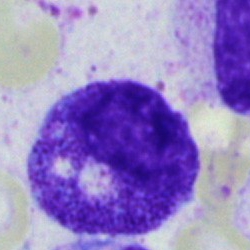 Morphological class — progranulocyte.